Bone marrow aspirate smear · May-Grünwald-Giemsa stain · field centered on one cell — 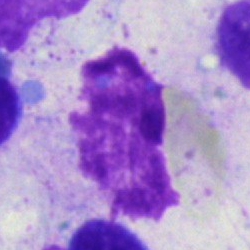
Artifact.